Bone marrow smear:
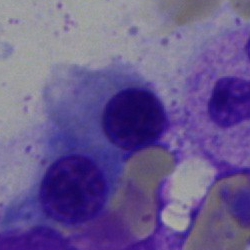 Morphology consistent with an erythroblast.